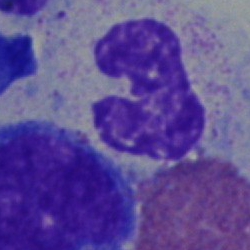Single-cell crop from a bone marrow smear: neutrophil (band).